40× objective, oil immersion. Image size 250×250. Bone marrow smear.
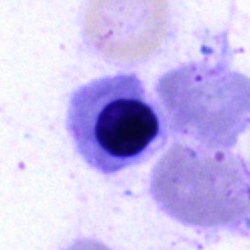Specimen: bone marrow smear.
Cell type: normoblast.
Lineage: erythroid.